Bone marrow aspirate smear:
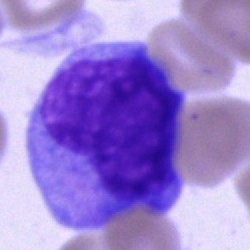

Morphological class: blast.